Single-cell crop. Bone marrow aspirate smear — 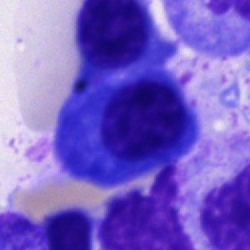Impression — plasmacyte.